Bone marrow aspirate smear.
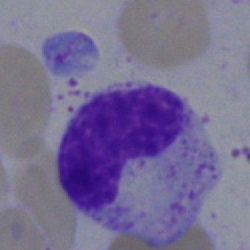 A metamyelocyte.